Image size 250×250. Bone marrow smear — 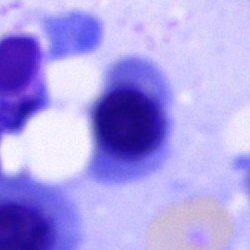

Showing a nucleated red cell.